Bone marrow smear.
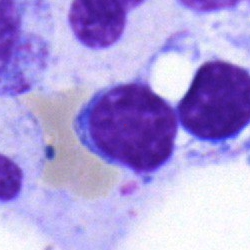This is a lymphocyte.